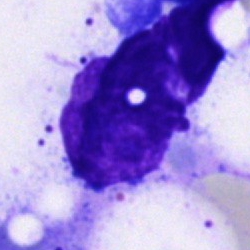 Impression → artifact.